Bone marrow smear: 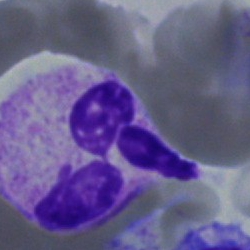
Morphological class — neutrophil (segmented).